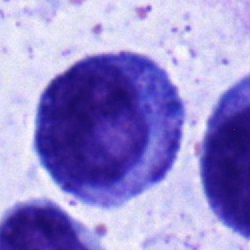

Single-cell crop from a bone marrow smear: promyelocyte.